May-Grünwald-Giemsa stain. Bone marrow smear: 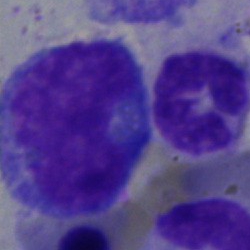 Specimen: bone marrow aspirate smear.
Cell type: monocyte.
Lineage: myeloid.